Bone marrow smear
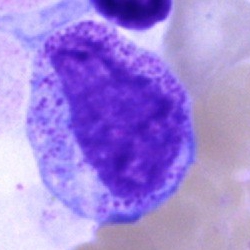 Morphology → promyelocyte.